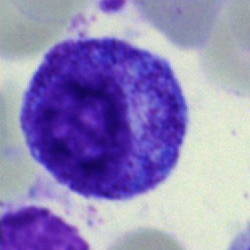 Cell: promyelocyte.